Bone marrow smear
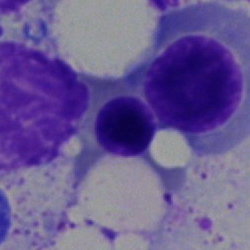

Nucleated red cell.